Peripheral blood smear — 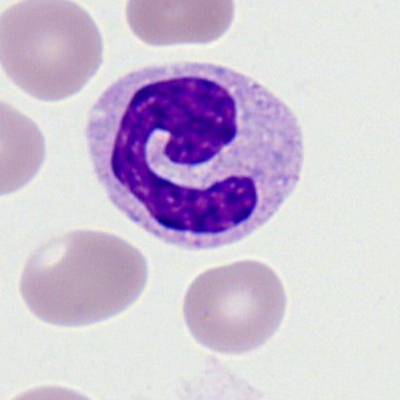 Cell type — polymorphonuclear neutrophil.